Peripheral blood smear · 100× oil immersion, 14.14 px/µm.
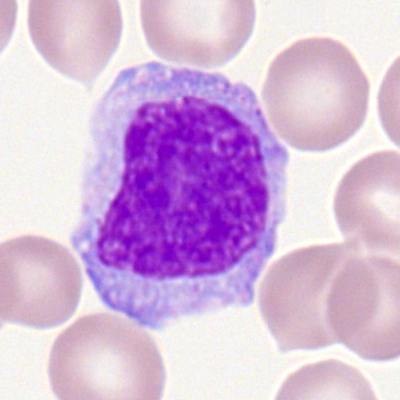 Monocyte.